Bone marrow smear — 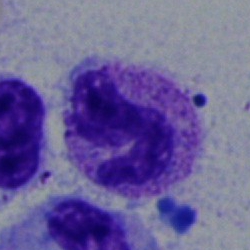 Q: Which cell type is shown here?
A: Band-form neutrophil.